Pappenheim-stained; brightfield, 40× oil-immersion objective; bone marrow smear.
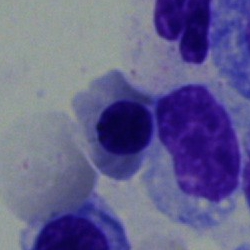

Morphological class: nucleated red blood cell.